250×250. Bone marrow smear
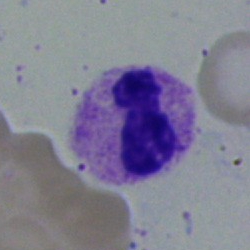
{"cell_type": "stab cell"}